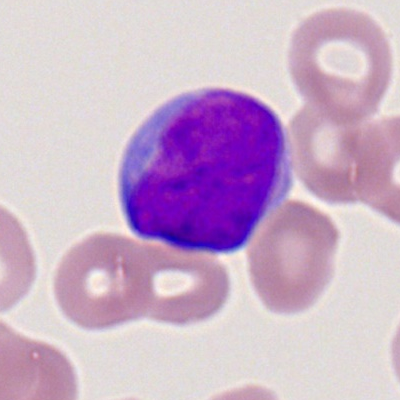 Single-cell crop from a peripheral blood smear: myeloblast.